Bone marrow smear · 40× objective, oil immersion · image size 250×250 — 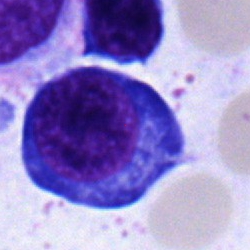Q: What cell is this?
A: Pronormoblast.